Cell of interest centered in the field · bone marrow aspirate smear.
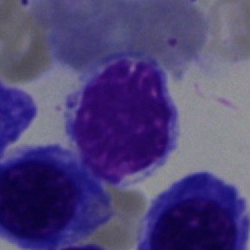 The classification is lymphocyte.